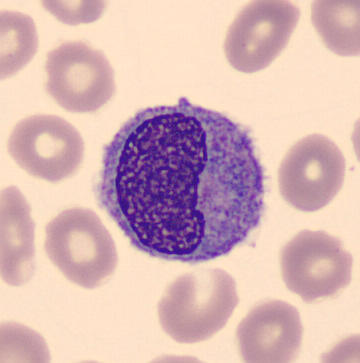Peripheral blood film, cell at the center — monocyte.